Bone marrow aspirate smear
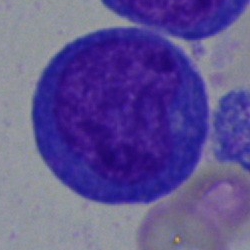Impression — blast.